Bone marrow smear
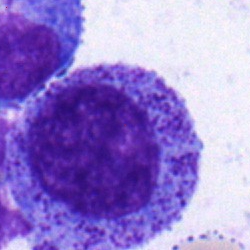The cell shown is a promyelocyte.